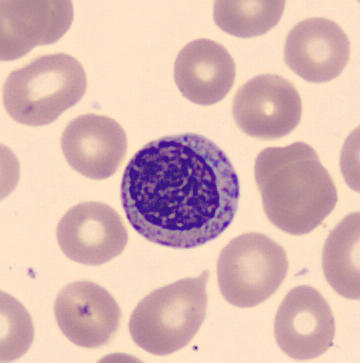
Specimen: peripheral blood smear.
Classification: myelocyte.
Lineage: myeloid.